Bone marrow smear
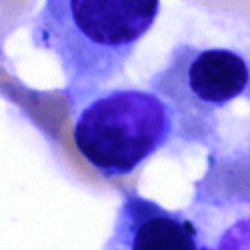

Classification: lymphocyte.